May-Grünwald-Giemsa stain · bone marrow smear · single-cell crop
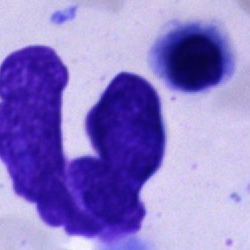

Morphological class: artefact.